Bone marrow aspirate smear. MGG-stained. Cropped around one cell: 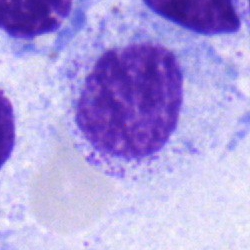 A myelocyte.